Bone marrow smear:
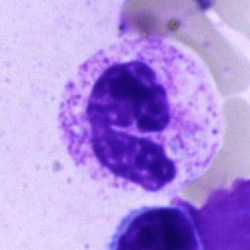
Classification — polymorphonuclear neutrophil.